Bone marrow smear.
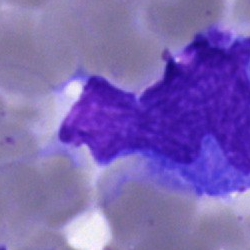
Q: What is shown here?
A: This is an artefact.